Peripheral blood film · cell of interest centered in the field: 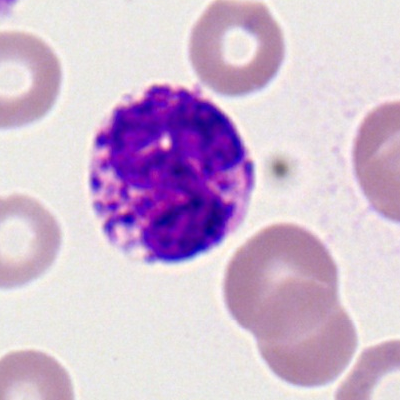
This is a basophilic granulocyte.